Bone marrow aspirate smear
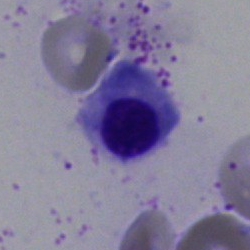
Specimen: bone marrow aspirate smear.
Classification: nucleated red cell.
Lineage: erythroid.